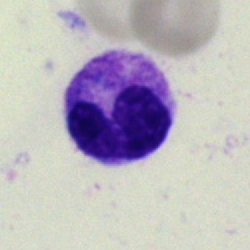
Bone marrow smear showing a neutrophil (segmented).